Bone marrow smear:
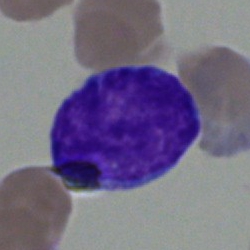 Morphological class: blast.